Bone marrow aspirate smear · cell of interest centered in the field:
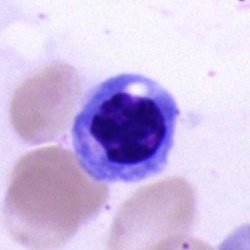

Morphology → nucleated red cell.